Bone marrow smear · May-Grünwald-Giemsa stain · image size 250×250 — 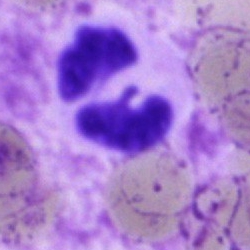 Morphology — neutrophil (segmented).